40× objective, oil immersion; bone marrow aspirate smear
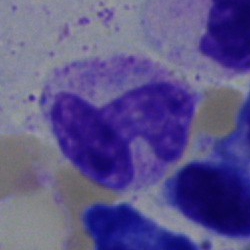

{"cell_type": "stab cell"}